Bone marrow aspirate smear:
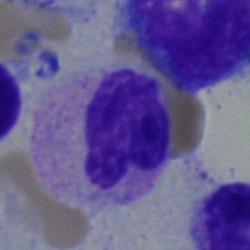

Specimen: bone marrow smear.
Classification: neutrophil (segmented).
Lineage: myeloid.